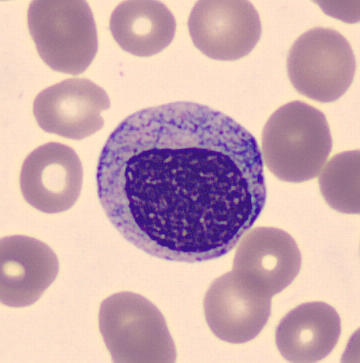
Preparation: Peripheral blood smear · May Grünwald-Giemsa stain. Identified as a myelocyte.